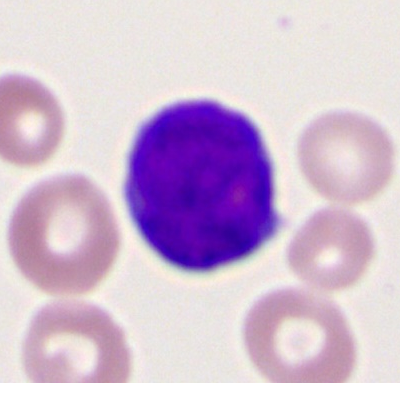 Cell type: myeloblast.